Bone marrow smear
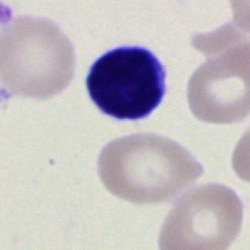
Morphology → lymphocyte.